Bone marrow smear; brightfield, 40× oil-immersion objective: 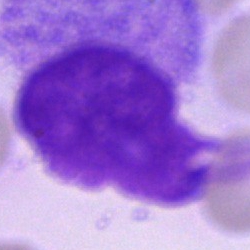An artifact.